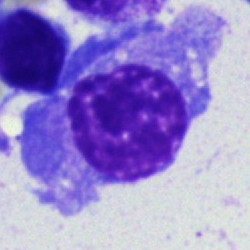Plasma cell.